Peripheral blood smear.
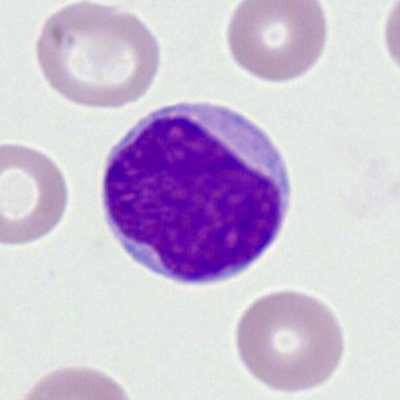
This is a myeloid blast.